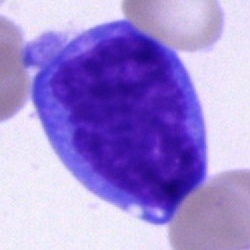

A blast.